Bone marrow smear — 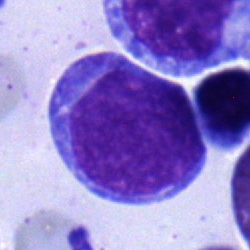
Q: What type of cell is this?
A: It is a blast cell.